Bone marrow aspirate smear.
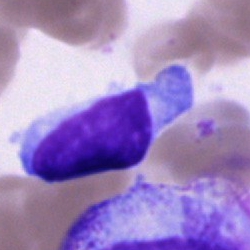The cell shown is a lymphocyte.